Bone marrow aspirate smear:
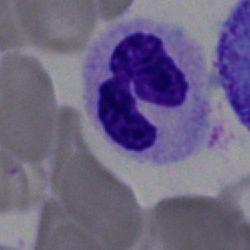

Morphological class = polymorphonuclear neutrophil.